Peripheral blood film: 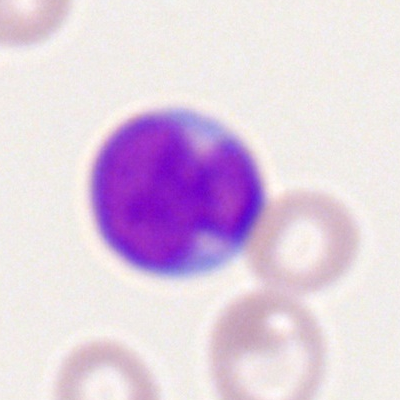
Cell at the center identified as a myeloid blast.